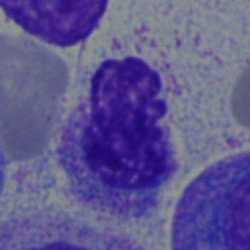
Q: Identify the cell.
A: A polymorphonuclear neutrophil.